Image size 250×250; bone marrow smear: 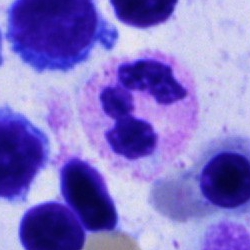
The cell is neutrophil (segmented).